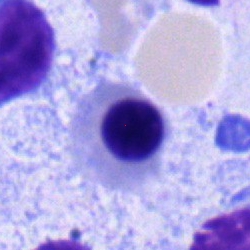 Specimen: bone marrow smear.
Cell type: erythroblast.